Bone marrow aspirate smear. Image size 250×250:
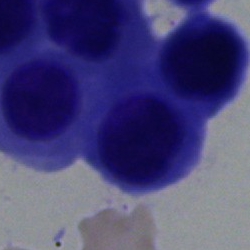 Morphology consistent with a nucleated red blood cell.